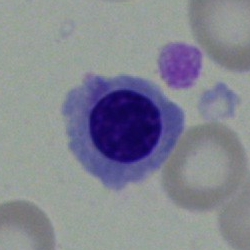

Single-cell crop from a bone marrow smear: nucleated red cell.